Pappenheim-stained. Brightfield, 40× oil-immersion objective. Bone marrow smear
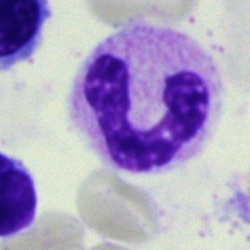Q: What is shown here?
A: It is a neutrophil (band).